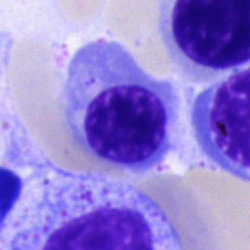
Cell — normoblast.